Pappenheim-stained; bone marrow aspirate smear:
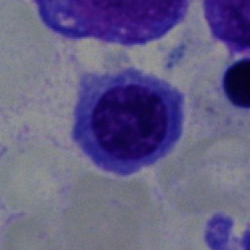 Nucleated red blood cell.